Bone marrow aspirate smear · 40× objective, oil immersion · 250×250 px: 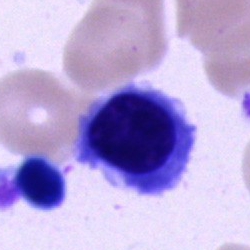

Q: Identify the cell.
A: A normoblast.